Bone marrow aspirate smear · cropped around one cell.
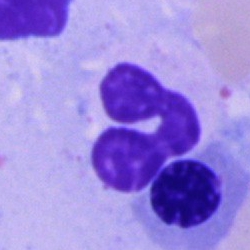 Showing a segmented neutrophil.